Romanowsky stain; peripheral blood smear:
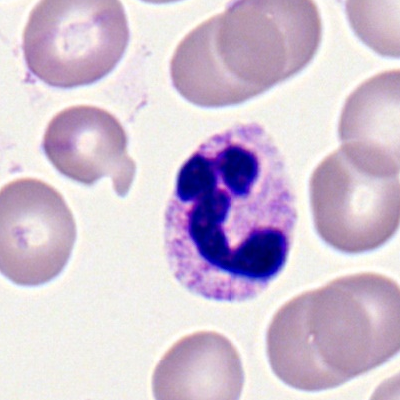Impression → segmented neutrophil.